Bone marrow aspirate smear:
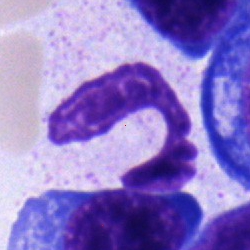
Q: What cell is this?
A: A normoblast.